Bone marrow smear:
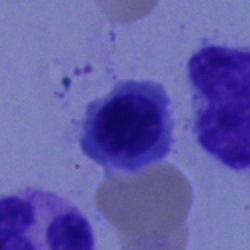 Q: What type of cell is this?
A: An erythroblast.